Peripheral blood film:
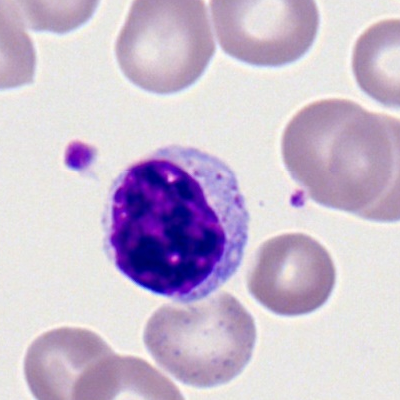Specimen: peripheral blood smear.
Morphological class: lymphocyte.
Lineage: lymphoid.